Bone marrow smear — 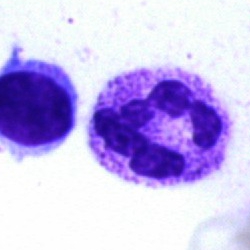
Morphology → segmented neutrophil.